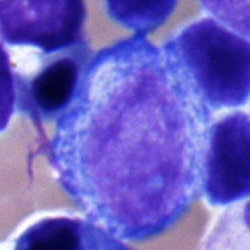Progranulocyte.